Field centered on one cell · bone marrow aspirate smear · brightfield microscopy, 40× oil immersion.
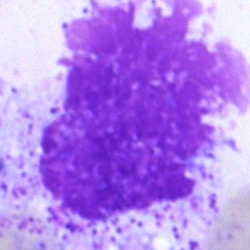 Q: What is shown here?
A: Artefact.